Bone marrow aspirate smear · May-Grünwald-Giemsa stain
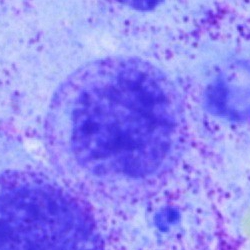
Cell type = myelocyte.